Romanowsky-type stain; peripheral blood smear; 100× oil immersion, 14.14 px/µm — 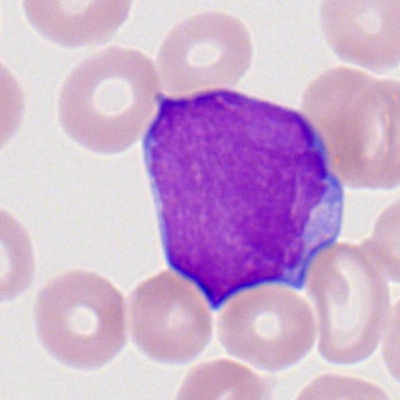

{"cell_type": "myeloid blast", "lineage": "myeloid"}